Bone marrow smear — 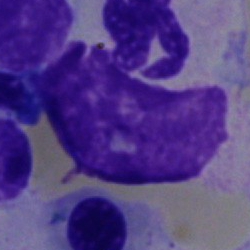 Cell type: artefact.